Single-cell crop. Bone marrow aspirate smear — 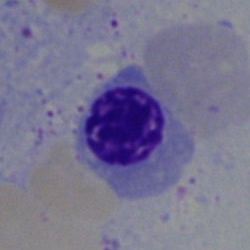

Nucleated red cell.